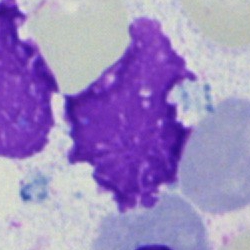Q: What is shown here?
A: An artefact.